Image size 250×250 · May-Grünwald-Giemsa/Pappenheim stain · bone marrow aspirate smear
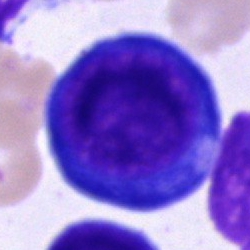 Specimen: bone marrow smear.
Morphological class: proerythroblast.
Lineage: erythroid.